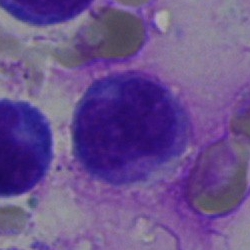 This is a lymphocyte.